Bone marrow aspirate smear:
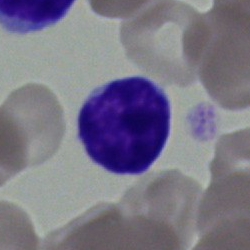 Cell at the center identified as a lymphocyte.